Bone marrow aspirate smear:
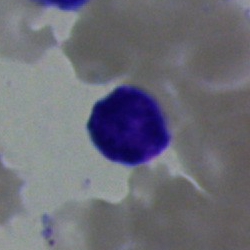 Q: What is the morphological classification of this cell?
A: A lymphocyte.